Bone marrow aspirate smear; 40× oil immersion; single-cell crop: 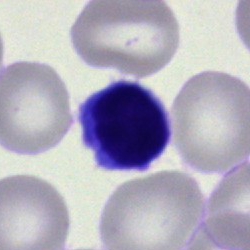A lymphocyte.